Bone marrow aspirate smear. 250×250
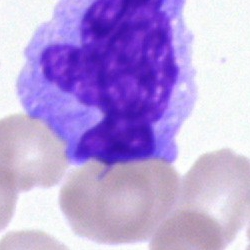Morphology consistent with a monocyte.